250×250 · bone marrow aspirate smear:
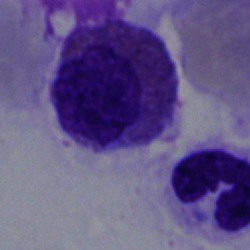
Impression → eosinophil.